Bone marrow smear; field centered on one cell
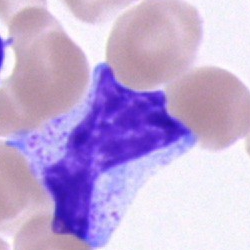 Morphology → unidentifiable cell.